Bone marrow smear. 250 by 250 pixels: 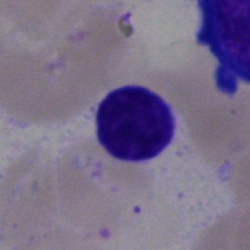

Cell — lymphocyte.